Bone marrow smear:
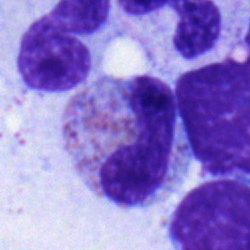Cell: eosinophil.